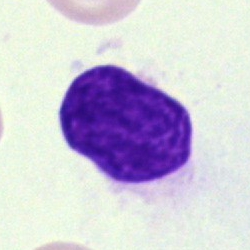This is an artefact.